250 by 250 pixels; brightfield, 40× oil-immersion objective; bone marrow smear
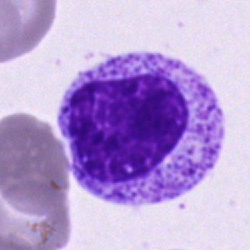Cell at the center identified as a myelocyte.